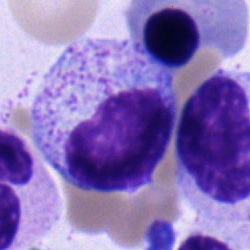Q: What cell is this?
A: It is a myelocyte.